Bone marrow aspirate smear: 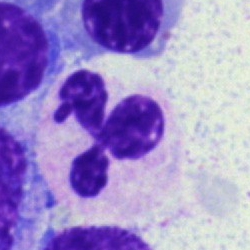

Cell = segmented neutrophil.